Bone marrow aspirate smear:
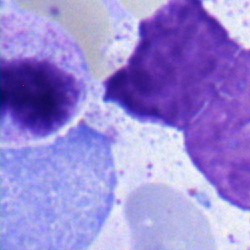
Band-form neutrophil.